Bone marrow aspirate smear:
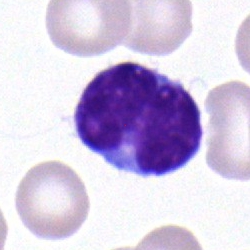Cell at the center identified as a lymphocyte.